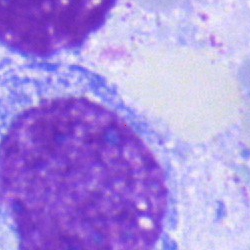This is a promyelocyte.